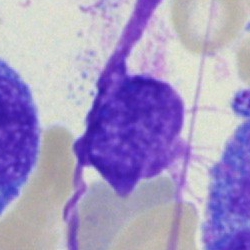
The morphological class is artifact.